250 by 250 pixels. Bone marrow aspirate smear:
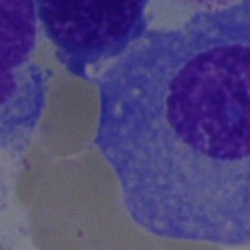Morphological class: plasma cell.